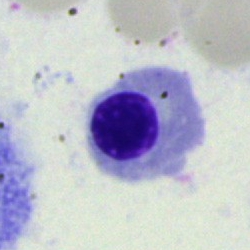
Impression → erythroblast.